Bone marrow aspirate smear. Image size 250×250: 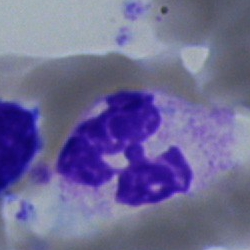

Morphology consistent with a segmented neutrophil.